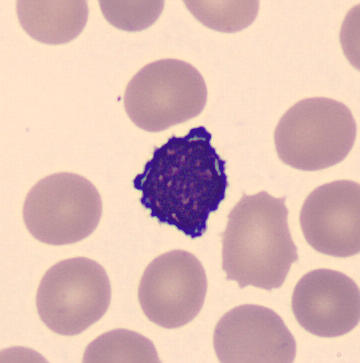Peripheral blood film · cropped around one cell · CellaVision DM96 digital cell image.

Impression — lymphocyte.